Bone marrow aspirate smear. 40× oil immersion. Pappenheim-stained: 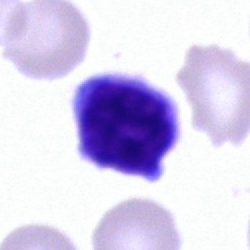

Q: Which cell type is shown here?
A: A lymphocyte.